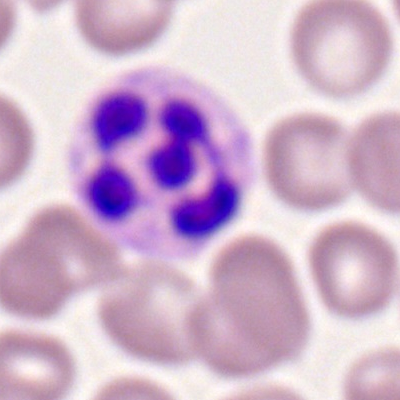Morphology → polymorphonuclear neutrophil.